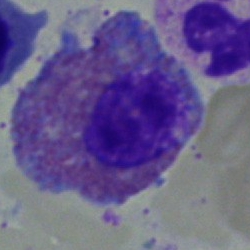An eosinophil on a bone marrow smear.